Bone marrow aspirate smear
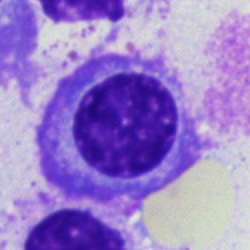Specimen: bone marrow smear.
Classification: plasmacyte.
Lineage: lymphoid.